Bone marrow smear · May-Grünwald-Giemsa/Pappenheim stain · 250 by 250 pixels: 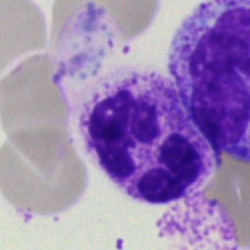

Morphology consistent with a segmented neutrophil.